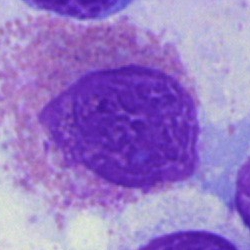
Cell — eosinophilic granulocyte.